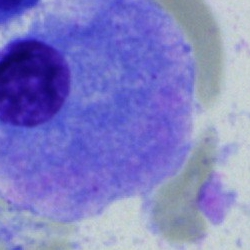This is a plasma cell.